250×250 px. Bone marrow smear. 40× oil immersion.
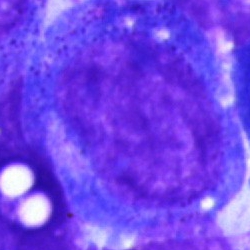

Cell at the center identified as a blast.